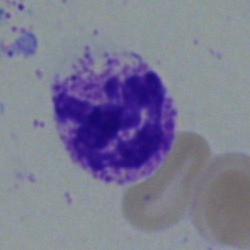{"cell_type": "segmented neutrophil", "lineage": "myeloid"}